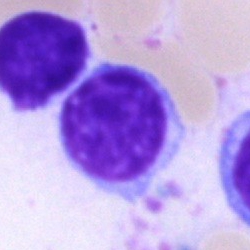The cell type is lymphocyte.